Bone marrow aspirate smear: 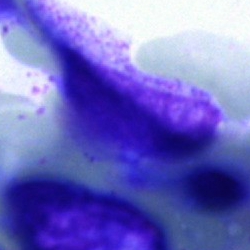Specimen: bone marrow smear.
Cell: artefact.